Cropped around one cell; bone marrow aspirate smear.
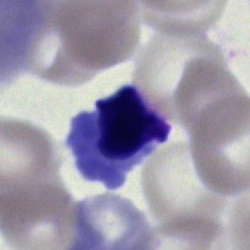The cell is nucleated red cell.